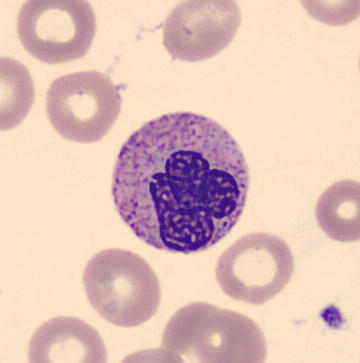

Image: Peripheral blood smear.
Cell at the center identified as a metamyelocyte.